Bone marrow smear
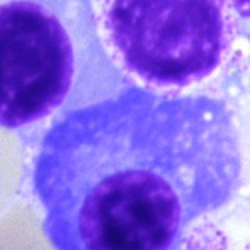
Classification: plasmacyte.